Bone marrow aspirate smear · cropped around one cell · May-Grünwald-Giemsa/Pappenheim stain.
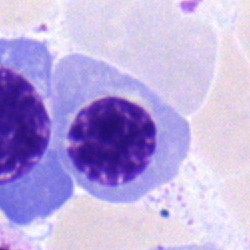 Morphology consistent with a normoblast.